Bone marrow aspirate smear.
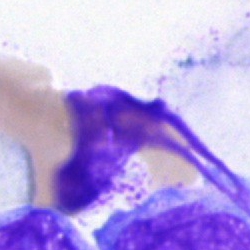Cell: artifact.